Bone marrow smear
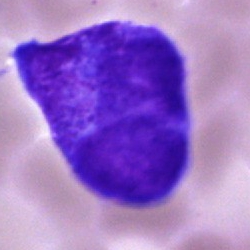 This is a blast.